Bone marrow smear.
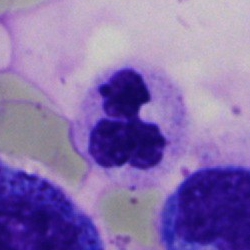
Morphological class: segmented neutrophil.